Bone marrow smear — 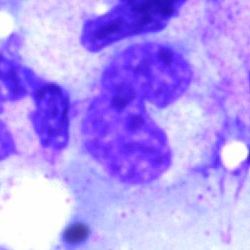

Morphological class = neutrophil (segmented).